Bone marrow aspirate smear · 250×250:
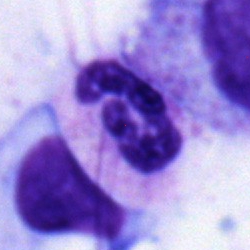

This is a polymorphonuclear neutrophil.